Bone marrow smear
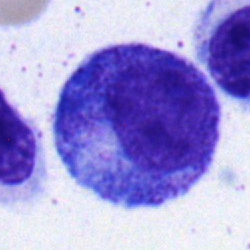

Specimen: bone marrow smear.
Cell: promyelocyte.
Lineage: myeloid.